Bone marrow smear:
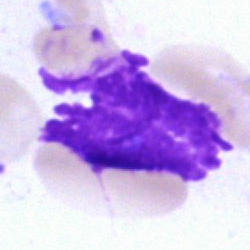

Q: What is shown here?
A: Artifact.